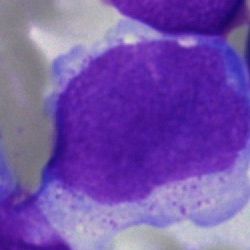Impression — blast cell.